Field centered on one cell; bone marrow smear — 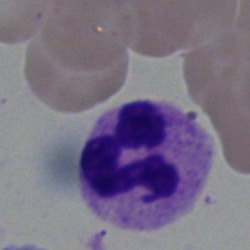 The cell shown is a polymorphonuclear neutrophil.